Pappenheim-stained · bone marrow aspirate smear · 40× objective, oil immersion — 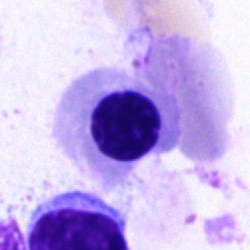
Morphology — nucleated red cell.